Peripheral blood film:
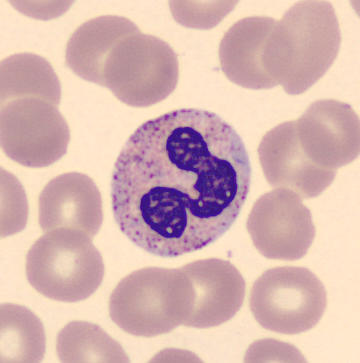This is a polymorphonuclear neutrophil.